Bone marrow aspirate smear:
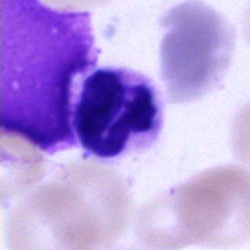 Impression → segmented neutrophil.